Bone marrow smear: 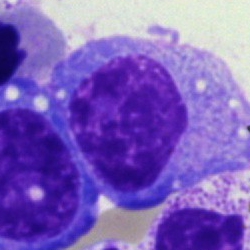
Classification — plasmacyte.